40× oil immersion · bone marrow smear:
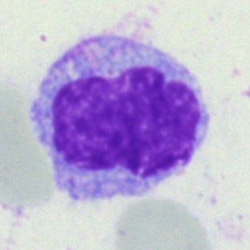

Morphology consistent with a monocyte.